Bone marrow aspirate smear: 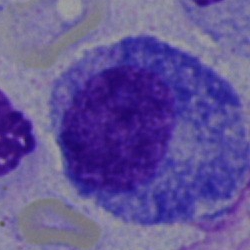A progranulocyte.